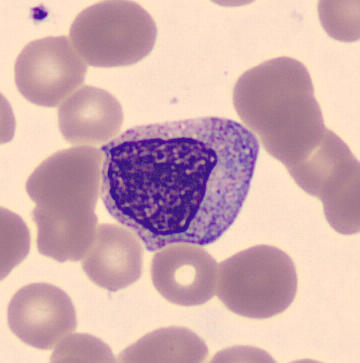
Preparation: Single-cell crop · May Grünwald-Giemsa stain · peripheral blood film.
Showing a myelocyte.